250 by 250 pixels. Bone marrow aspirate smear. Field centered on one cell
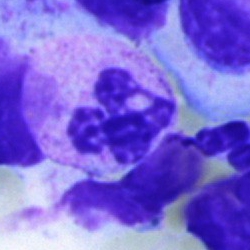
The cell is polymorphonuclear neutrophil.